Bone marrow aspirate smear:
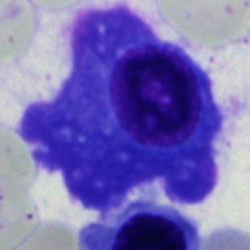

Morphology consistent with a plasma cell.